250×250; bone marrow smear; Pappenheim-stained:
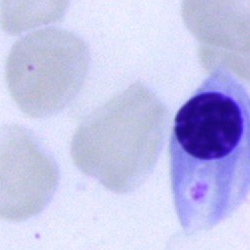
Showing a normoblast.